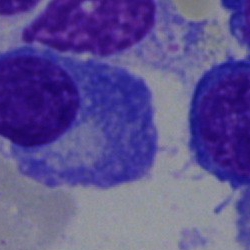
Cell = plasmacyte.